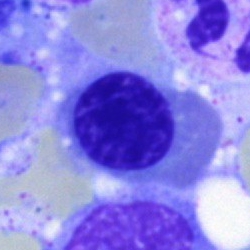

Cell = normoblast.